400×400 px · peripheral blood smear:
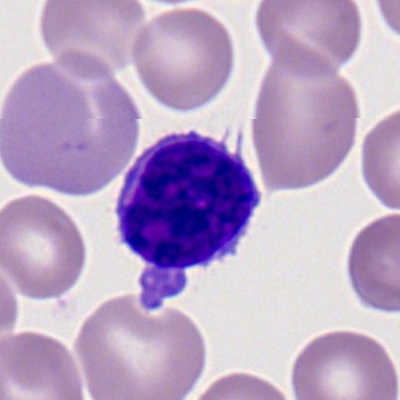Showing a typical lymphocyte.